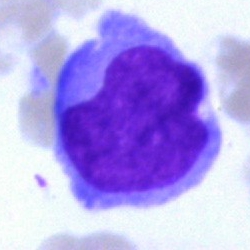
Q: Which cell type is shown here?
A: Blast.